Peripheral blood film; Romanowsky-type stain:
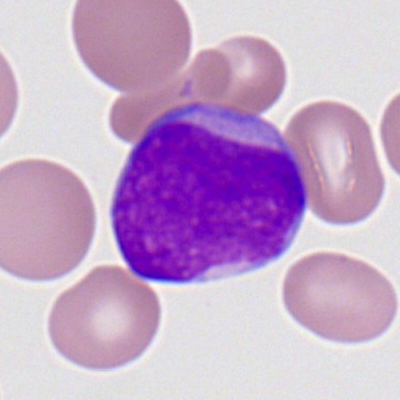A myeloblast.